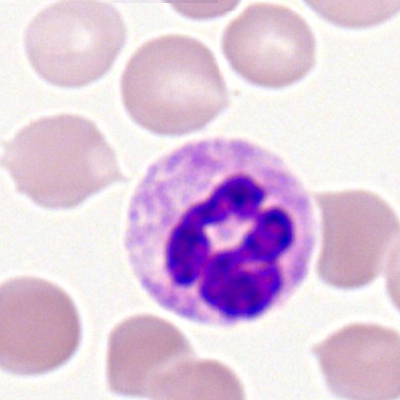Morphological class = segmented neutrophil.